40× objective, oil immersion · bone marrow smear:
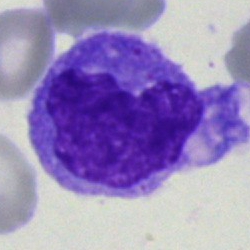Morphology consistent with a monocyte.